40× oil immersion. Bone marrow aspirate smear
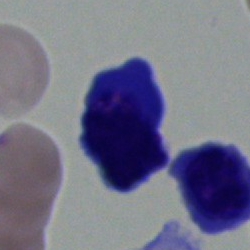

Impression → lymphocyte.